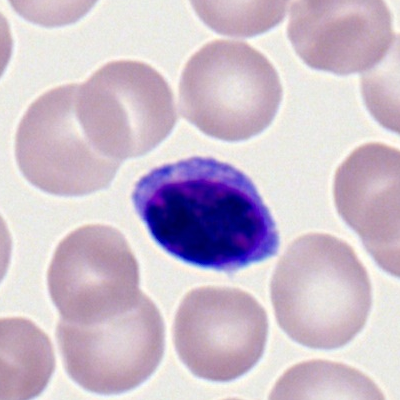

A typical lymphocyte on a peripheral blood smear.